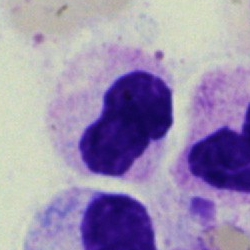

Q: What type of cell is this?
A: A band neutrophil.